Bone marrow aspirate smear — 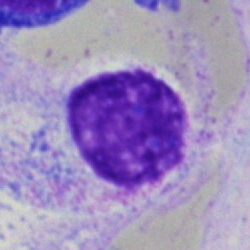

{"cell_type": "artifact"}